Bone marrow aspirate smear; single-cell crop — 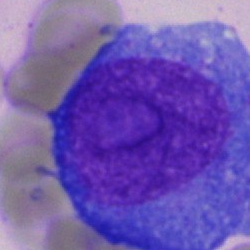Morphological class: blast cell.